Bone marrow smear:
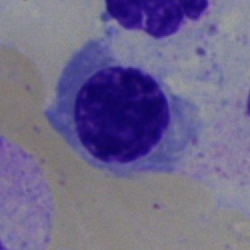Q: Which cell type is shown here?
A: A normoblast.